Bone marrow aspirate smear — 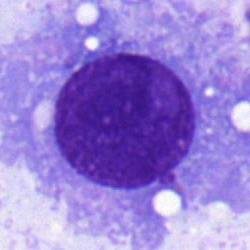

Q: What is the morphological classification of this cell?
A: This is a plasma cell.